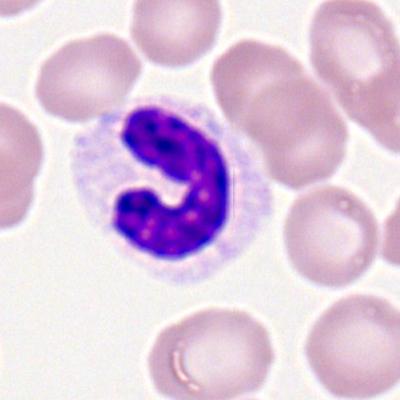

Showing a band neutrophil.